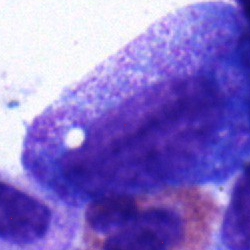 Morphology → progranulocyte.